Bone marrow smear. 250×250: 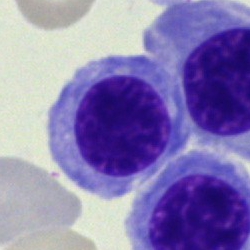 Classification = nucleated red blood cell.